Bone marrow aspirate smear: 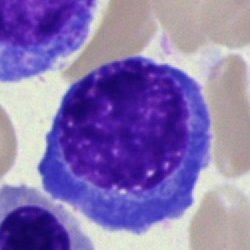
Morphology consistent with an erythroblast.